Peripheral blood smear.
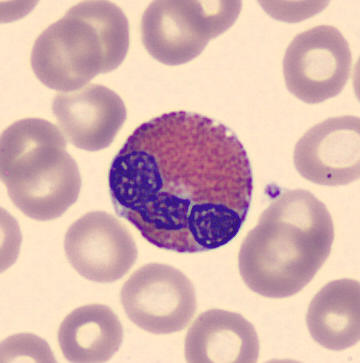 Eosinophilic granulocyte.